Bone marrow smear
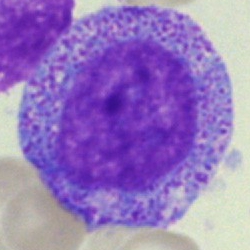 Cell = promyelocyte.